Bone marrow aspirate smear; Pappenheim-stained
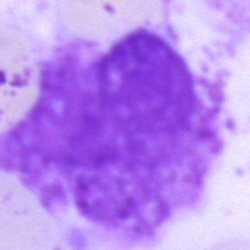Cell: artifact.